40× objective, oil immersion; bone marrow aspirate smear: 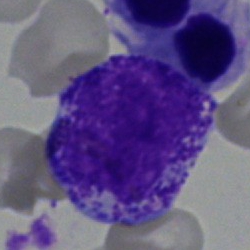 Myelocyte.